Bone marrow aspirate smear; 40× objective, oil immersion:
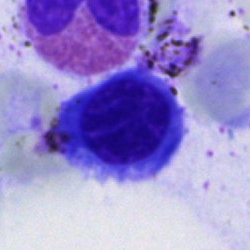
{"cell_type": "nucleated red cell", "lineage": "erythroid"}